250×250 · bone marrow smear · Pappenheim-stained — 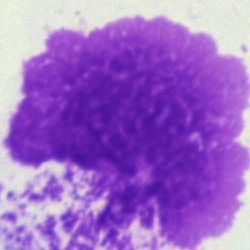The classification is artifact.